Image size 250×250 · bone marrow smear
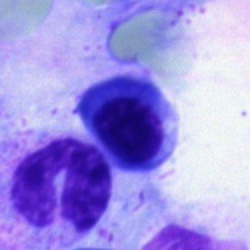 Morphology → nucleated red blood cell.